Pappenheim-stained · bone marrow smear: 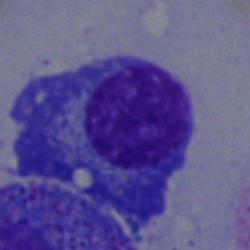 This is a plasmacyte.